Bone marrow aspirate smear:
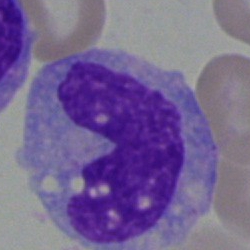Classification: monocyte.